Bone marrow aspirate smear; brightfield, 40× oil-immersion objective: 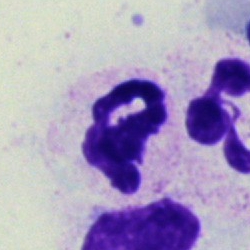
{"cell_type": "polymorphonuclear neutrophil", "lineage": "myeloid"}